Bone marrow smear:
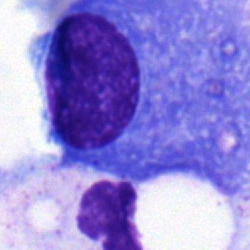

Plasmacyte.